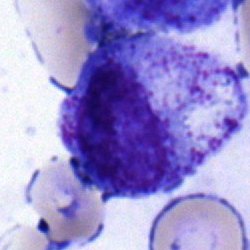

Q: What is the morphological classification of this cell?
A: A myelocyte.